Bone marrow aspirate smear:
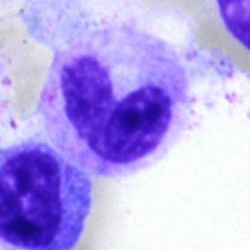
Cell at the center identified as a neutrophil (band).